Bone marrow smear · May-Grünwald-Giemsa stain · 40× objective, oil immersion
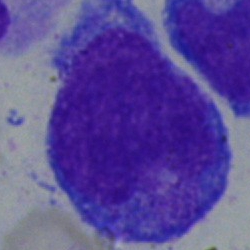

Morphology consistent with a promyelocyte.